Bone marrow aspirate smear — 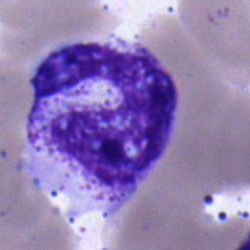
Showing a band-form neutrophil.